Bone marrow smear · single-cell crop · Pappenheim-stained: 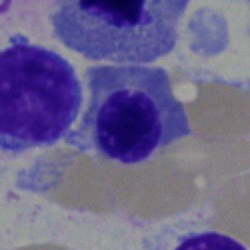 Specimen: bone marrow smear.
Morphological class: normoblast.
Lineage: erythroid.